Bone marrow smear · 40× objective, oil immersion:
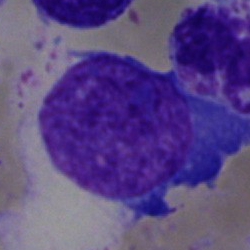 Q: What is the morphological classification of this cell?
A: It is a blast cell.